Bone marrow smear — 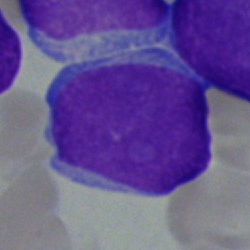Cell type: blast cell.